Bone marrow aspirate smear
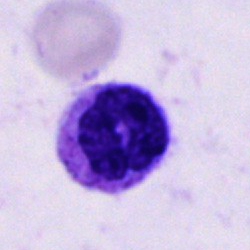 Classification — stab cell.